Bone marrow aspirate smear — 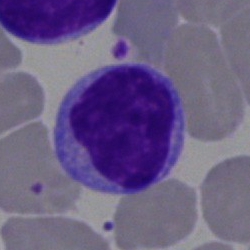 Cell: lymphocyte.